Bone marrow aspirate smear: 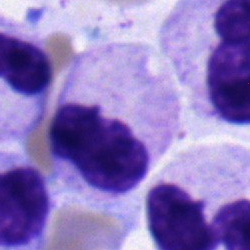
Morphology — polymorphonuclear neutrophil.